MGG-stained. Image size 250×250. Bone marrow aspirate smear:
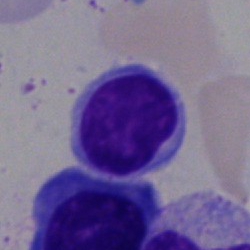
Impression — lymphocyte.